Bone marrow smear
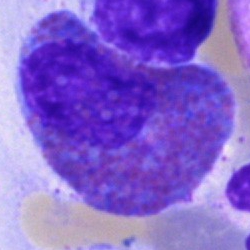
Q: What cell is this?
A: It is an eosinophilic granulocyte.